Bone marrow aspirate smear · May-Grünwald-Giemsa stain · 250 by 250 pixels:
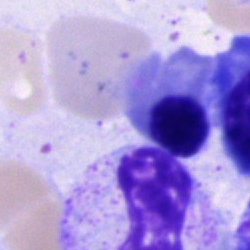
Q: What is the morphological classification of this cell?
A: A normoblast.